Bone marrow smear · image size 250×250
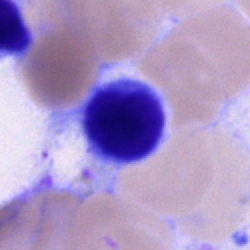

Q: What is the morphological classification of this cell?
A: This is a lymphocyte.